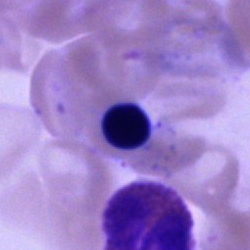Cell at the center identified as a normoblast.